Bone marrow aspirate smear.
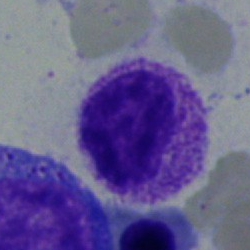

Q: What is the morphological classification of this cell?
A: This is a myelocyte.